Field centered on one cell. 250×250 px. Bone marrow aspirate smear: 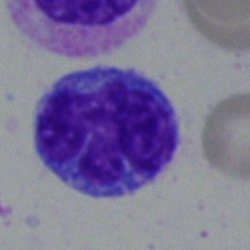Specimen: bone marrow aspirate smear.
Cell: blast cell.